Bone marrow smear. 40× oil immersion — 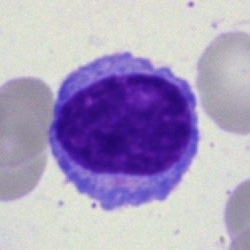
Morphological class: lymphocyte.